Brightfield, 40× oil-immersion objective · bone marrow aspirate smear · May-Grünwald-Giemsa/Pappenheim stain: 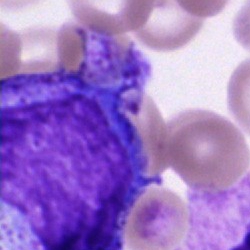

This is a progranulocyte.